Bone marrow aspirate smear
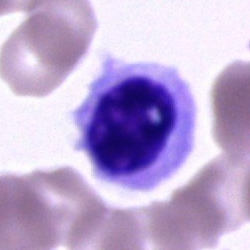Showing an unidentifiable cell.